Bone marrow smear
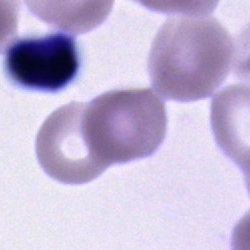

Cell type = unidentifiable cell.